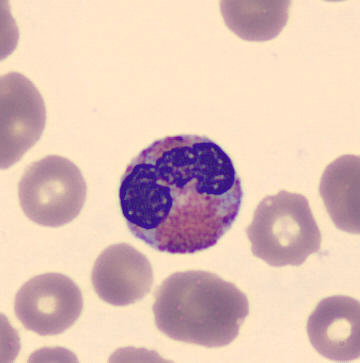
Impression — eosinophil.
Image: Peripheral blood film.